Bone marrow smear · 40× objective, oil immersion
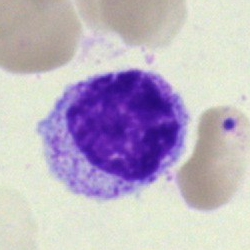Specimen: bone marrow smear.
Cell type: myelocyte.
Lineage: myeloid.